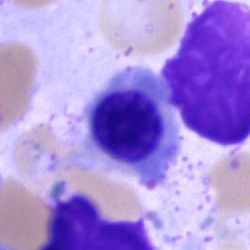
Showing an erythroblast.